Bone marrow smear — 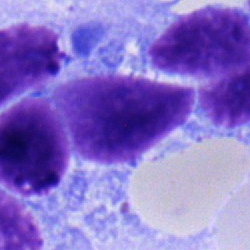This is a lymphocyte.